Bone marrow aspirate smear — 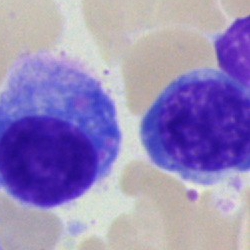Plasma cell.